Bone marrow smear — 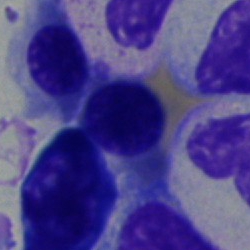
This is a nucleated red blood cell.